Bone marrow smear: 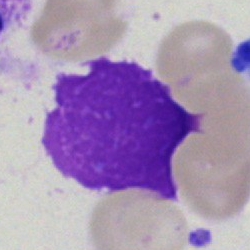

The cell shown is an artifact.